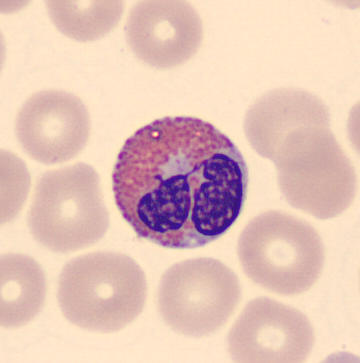 Specimen: peripheral blood film.
Classification: eosinophilic granulocyte.
Lineage: myeloid.

Preparation: CellaVision DM96.